Bone marrow aspirate smear: 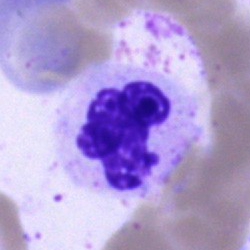

This is a polymorphonuclear neutrophil.